Cell of interest centered in the field · bone marrow smear:
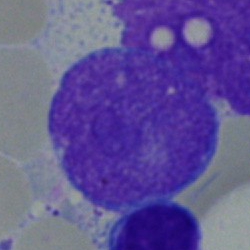 Cell at the center identified as a blast.